Bone marrow smear. Brightfield microscopy, 40× oil immersion
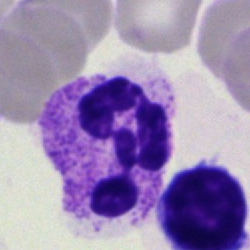

Showing a polymorphonuclear neutrophil.